Bone marrow aspirate smear: 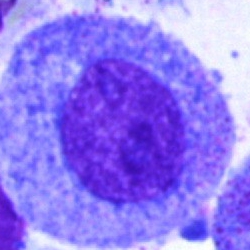

This is a promyelocyte.